Bone marrow smear
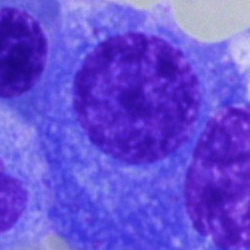 Specimen: bone marrow smear.
Cell: plasmacyte.